Bone marrow smear: 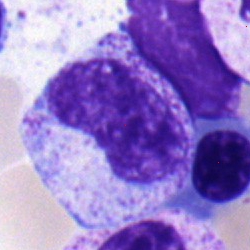Morphological class: metamyelocyte.